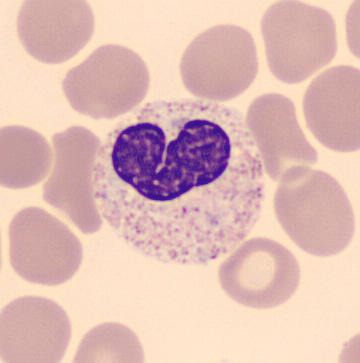
Cell at the center identified as a band-form neutrophil.

Peripheral blood smear.